Bone marrow aspirate smear · brightfield, 40× oil-immersion objective · May-Grünwald-Giemsa stain: 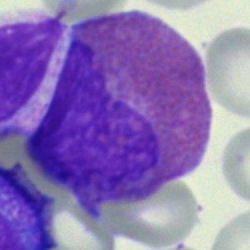Specimen: bone marrow smear.
Cell type: eosinophilic granulocyte.
Lineage: myeloid.